Bone marrow smear; MGG-stained.
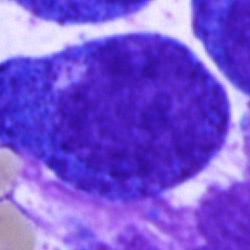
Promyelocyte.